Brightfield, 100× oil-immersion objective; peripheral blood smear.
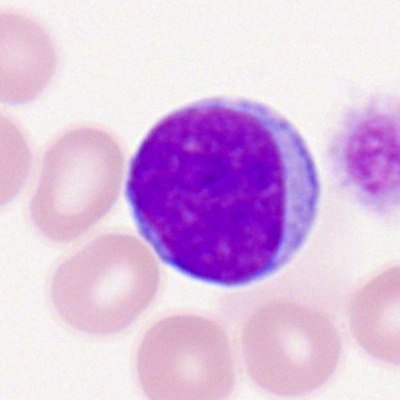

Impression — myeloblast.